Bone marrow smear; field centered on one cell; 40× objective, oil immersion: 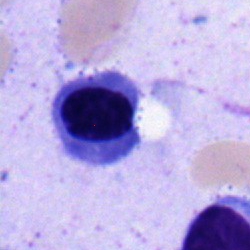

Nucleated red blood cell.